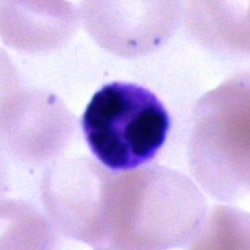 Cell at the center identified as a polymorphonuclear neutrophil.